Bone marrow aspirate smear: 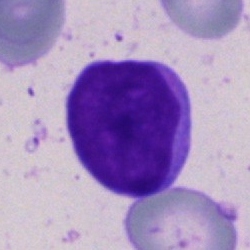

Q: What is the morphological classification of this cell?
A: A blast cell.